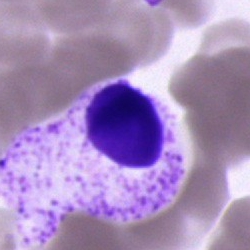

This is an unidentifiable cell.